Bone marrow aspirate smear: 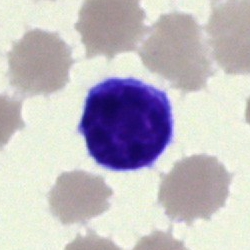
Specimen: bone marrow smear.
Cell type: lymphocyte.